Cell of interest centered in the field; bone marrow aspirate smear — 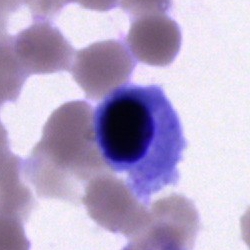

Morphological class: normoblast.